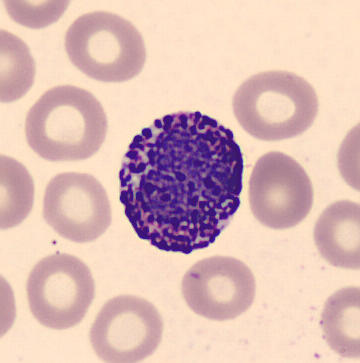

Q: What type of cell is this?
A: Basophil. Preparation: Peripheral blood film. 360 by 363 pixels.